Brightfield microscopy, 40× oil immersion. Bone marrow smear: 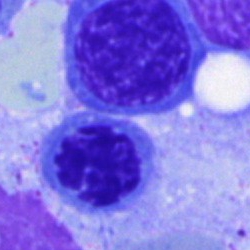
Morphological class = normoblast.